Bone marrow smear: 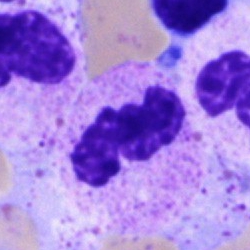
{"cell_type": "polymorphonuclear neutrophil"}